Bone marrow smear: 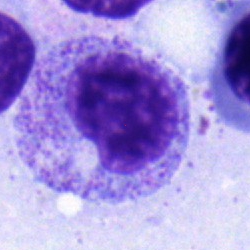

This is a myelocyte.